Image size 250×250 · brightfield, 40× oil-immersion objective · bone marrow aspirate smear — 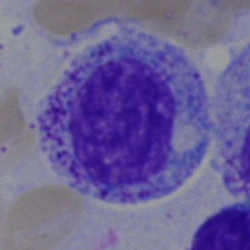 Classification: myelocyte.